Bone marrow smear
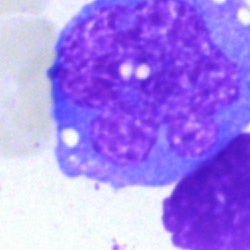

Morphology consistent with a monocyte.